May-Grünwald-Giemsa/Pappenheim stain; bone marrow smear: 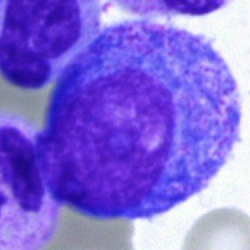 The cell shown is a promyelocyte.